Brightfield, 40× oil-immersion objective. Bone marrow aspirate smear: 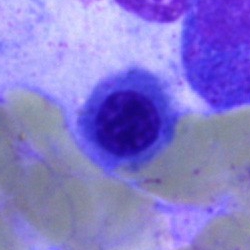

A nucleated red blood cell.